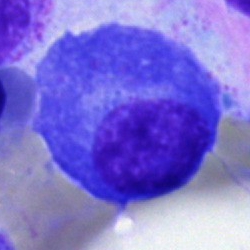Cell at the center identified as a plasmacyte.